Peripheral blood film; single-cell crop:
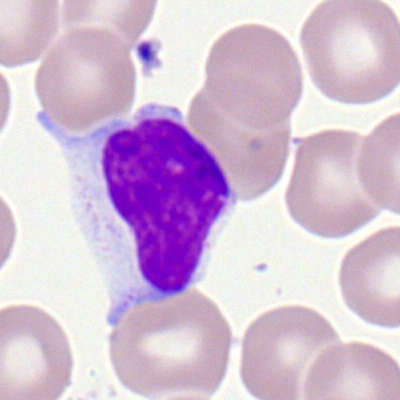 Classification: typical lymphocyte.